Bone marrow smear
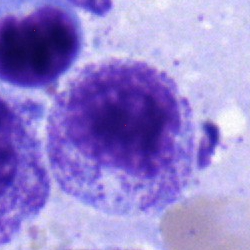 A myelocyte.